Bone marrow smear — 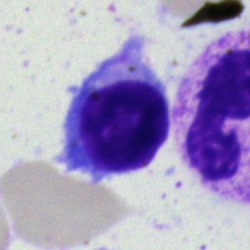
Morphology → lymphocyte.